Peripheral blood film:
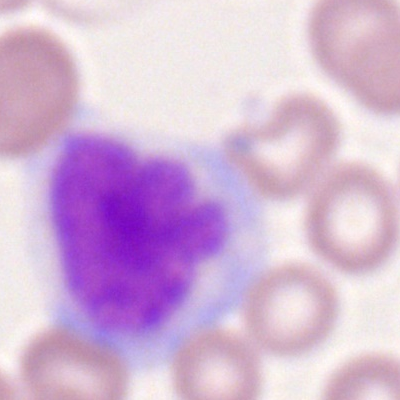

A monocyte.